40× objective, oil immersion; bone marrow smear; single-cell crop — 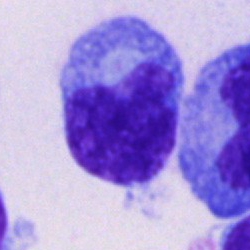 Impression → plasmacyte.